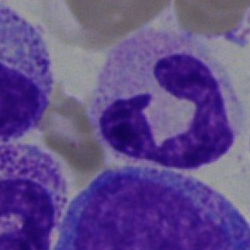

The morphological class is neutrophil (segmented).